MGG-stained; bone marrow smear:
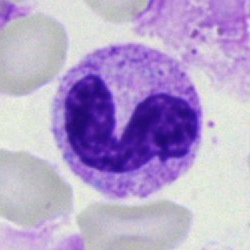 The cell shown is a band neutrophil.